Bone marrow aspirate smear.
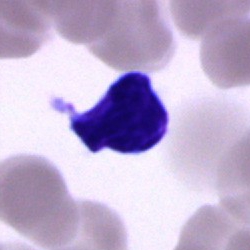
A lymphocyte.